Bone marrow aspirate smear:
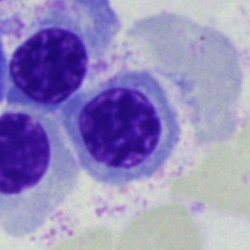

Morphology — normoblast.